May-Grünwald-Giemsa/Pappenheim stain; bone marrow aspirate smear.
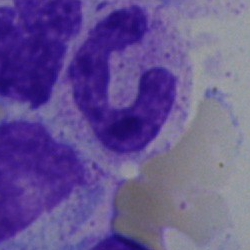

Cell type = neutrophil (segmented).